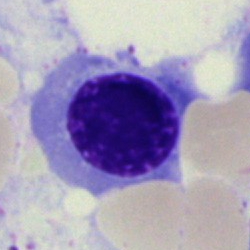
Specimen: bone marrow aspirate smear.
Cell: erythroblast.
Lineage: erythroid.